Brightfield, 40× oil-immersion objective · bone marrow smear · Pappenheim-stained: 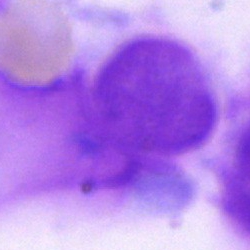
Impression → artefact.